Bone marrow aspirate smear — 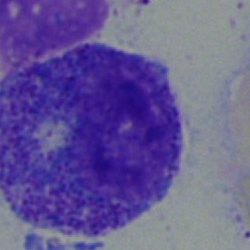

Morphology consistent with a promyelocyte.